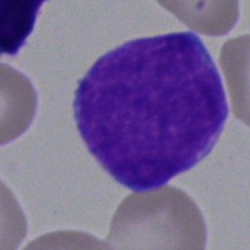

Q: What cell is this?
A: It is a blast.